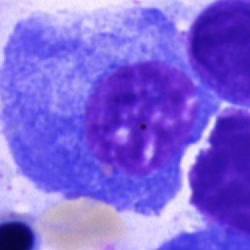
Impression → plasmacyte.